Brightfield, 40× oil-immersion objective · bone marrow aspirate smear · Pappenheim-stained: 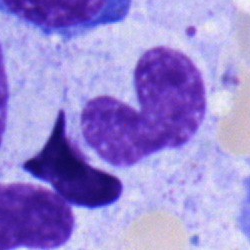

This is a band neutrophil.